Bone marrow smear
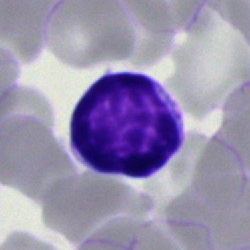Classification = lymphocyte.